Bone marrow smear: 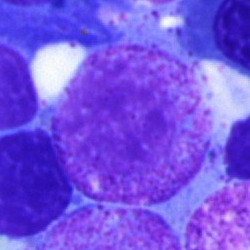Q: What cell is this?
A: It is a myelocyte.